Bone marrow smear — 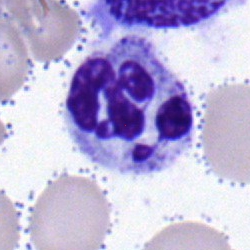
The cell shown is a polymorphonuclear neutrophil.